Bone marrow aspirate smear.
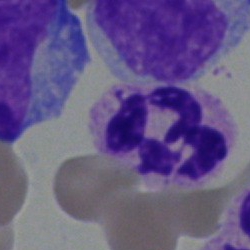
Morphological class = polymorphonuclear neutrophil.